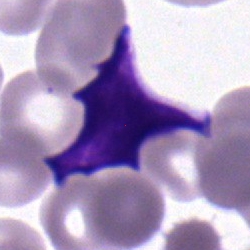Cell type — lymphocyte.